Peripheral blood smear — 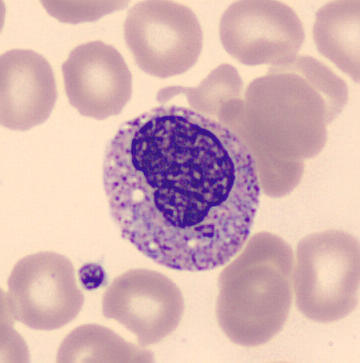This is a metamyelocyte.